Bone marrow aspirate smear
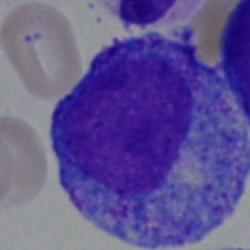

Specimen: bone marrow smear.
Morphological class: promyelocyte.
Lineage: myeloid.